Bone marrow aspirate smear.
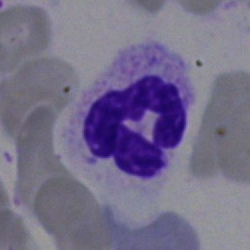
Cell type — segmented neutrophil.